Bone marrow aspirate smear: 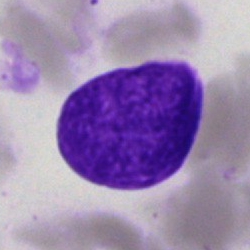 An artefact.